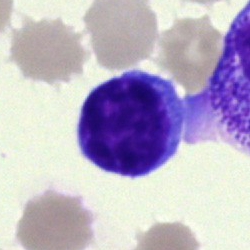

Q: What cell is this?
A: Lymphocyte.